Bone marrow aspirate smear · cell of interest centered in the field: 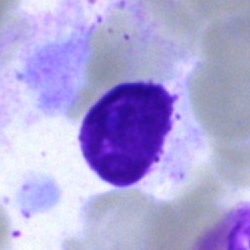
Classification = artifact.